Bone marrow aspirate smear: 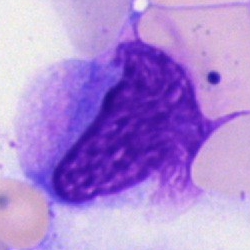The cell shown is an artifact.